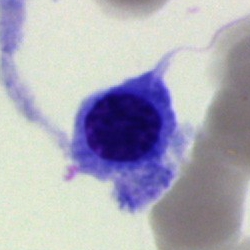

An artefact on a bone marrow smear.